Bone marrow smear.
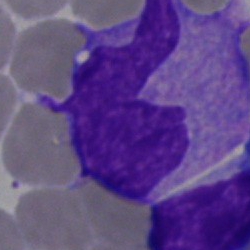
Specimen: bone marrow aspirate smear.
Classification: monocyte.